Bone marrow smear:
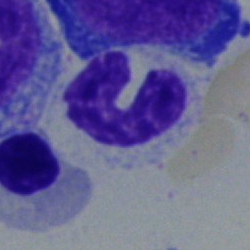
Morphology — band neutrophil.